Bone marrow aspirate smear — 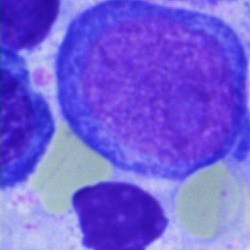
Cell at the center identified as a proerythroblast.